Bone marrow smear: 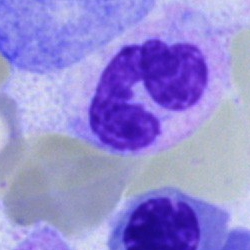

Specimen: bone marrow smear.
Classification: neutrophil (segmented).
Lineage: myeloid.